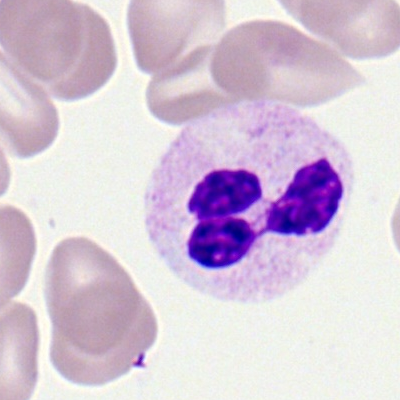Peripheral blood film, cell at the center — neutrophil (segmented).